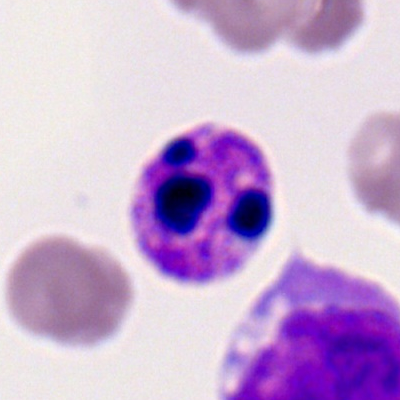 Q: What is shown here?
A: Polymorphonuclear neutrophil.